Peripheral blood smear; brightfield, 100× oil-immersion objective; Romanowsky-type stain: 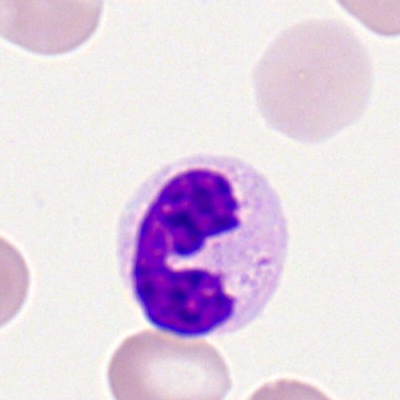

Polymorphonuclear neutrophil.